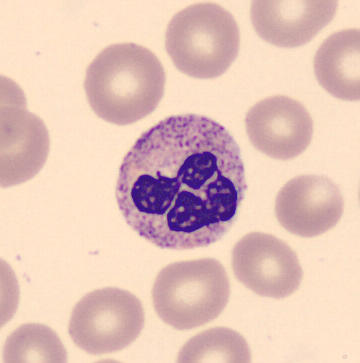
Acquisition: Peripheral blood film.

The cell type is polymorphonuclear neutrophil.